Bone marrow smear. 40× oil immersion. Image size 250×250
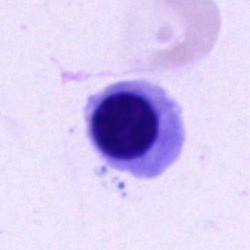
Q: What is the morphological classification of this cell?
A: This is an erythroblast.